Bone marrow aspirate smear. May-Grünwald-Giemsa stain:
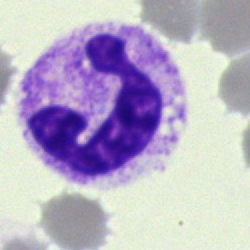
{"cell_type": "polymorphonuclear neutrophil", "lineage": "myeloid"}